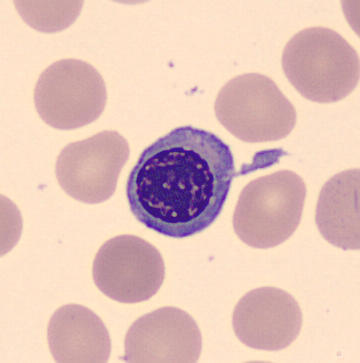 Specimen: peripheral blood smear.
Morphological class: normoblast.
Lineage: erythroid.